Pappenheim-stained; bone marrow smear; field centered on one cell:
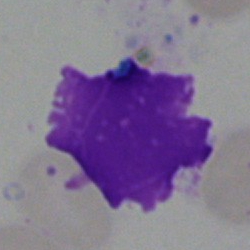
Artefact.